Peripheral blood smear:
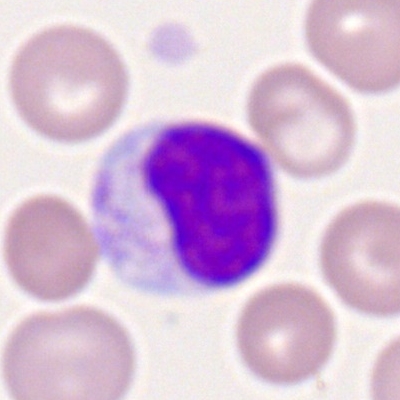
Classification = typical lymphocyte.